Bone marrow smear: 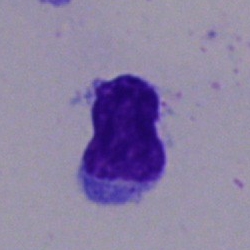 Q: Which cell type is shown here?
A: A lymphocyte.